MGG-stained; field centered on one cell; bone marrow smear
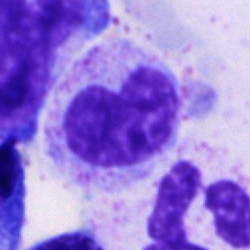A metamyelocyte.